Bone marrow smear
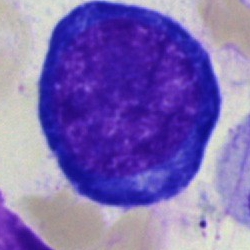Classification — proerythroblast.